Bone marrow smear: 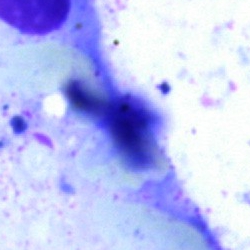

Q: What is shown here?
A: This is an artefact.